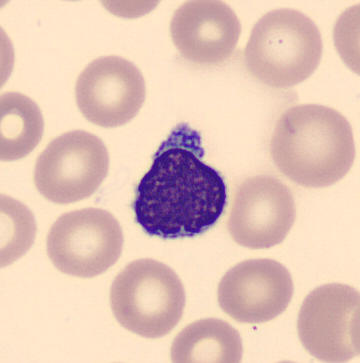
Cell type: lymphocyte.

Peripheral blood film · May Grünwald-Giemsa stain.